Bone marrow aspirate smear: 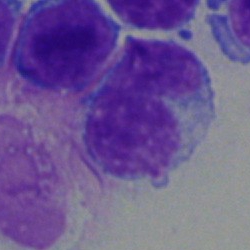 Specimen: bone marrow aspirate smear.
Classification: lymphocyte.
Lineage: lymphoid.